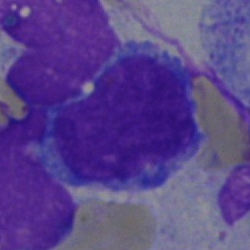 Q: Identify the cell.
A: Blast.